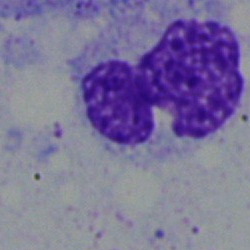
Bone marrow smear showing a segmented neutrophil.